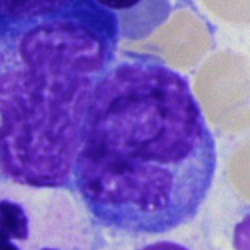Cell = monocyte.